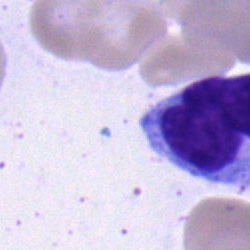 Cell type: monocyte.